Bone marrow smear
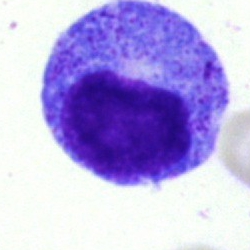

Specimen: bone marrow aspirate smear.
Cell type: promyelocyte.